Bone marrow smear.
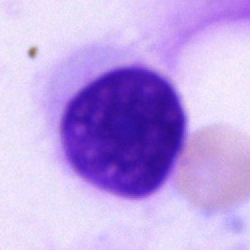
Impression → artefact.